Bone marrow smear
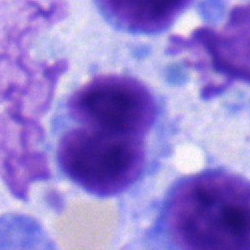Q: Identify the cell.
A: This is a lymphocyte.